Peripheral blood film — 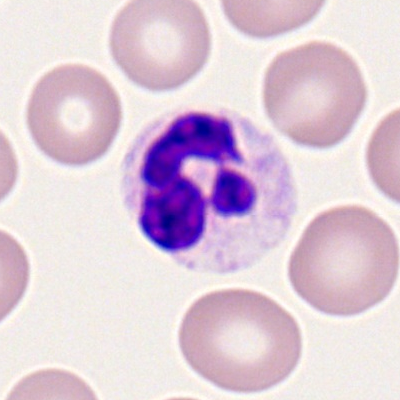Polymorphonuclear neutrophil.